Cell of interest centered in the field. Bone marrow aspirate smear
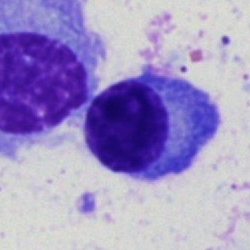 Cell at the center identified as a plasmacyte.